Bone marrow smear
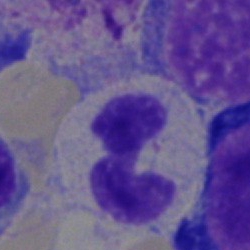

Cell type = polymorphonuclear neutrophil.